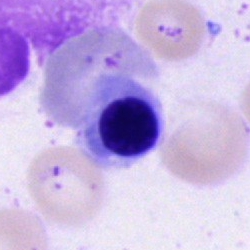

Q: Which cell type is shown here?
A: A nucleated red cell.